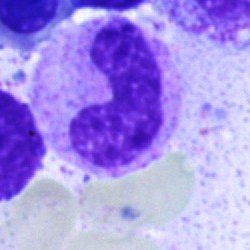Q: Which cell type is shown here?
A: This is a band neutrophil.